Bone marrow smear:
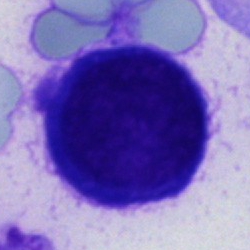 Q: Which cell type is shown here?
A: This is an unidentifiable cell.